40× oil immersion. Bone marrow aspirate smear
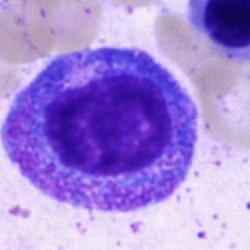

The cell shown is a promyelocyte.